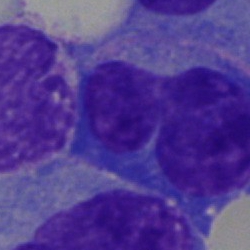

The cell shown is a plasmacyte.